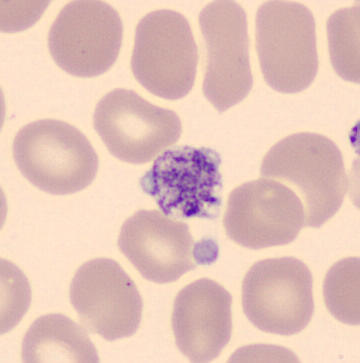 Q: What is this?
A: This is a platelet (thrombocyte).

May-Grünwald-Giemsa-stained. Imaged on a CellaVision DM96 analyser. Peripheral blood film.